Bone marrow smear.
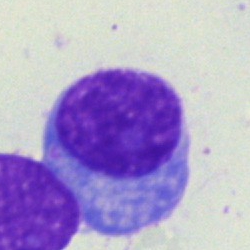 Specimen: bone marrow aspirate smear.
Cell type: plasmacyte.